Bone marrow smear. Field centered on one cell. 250 by 250 pixels
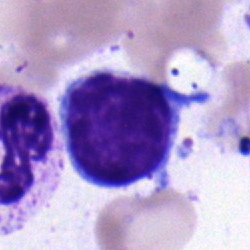
Q: What cell is this?
A: This is a lymphocyte.